Bone marrow smear · 250×250 — 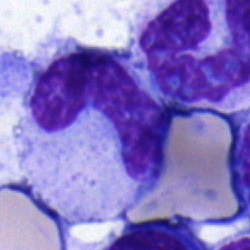 Q: What cell is this?
A: It is a neutrophil (segmented).